Romanowsky stain; peripheral blood film: 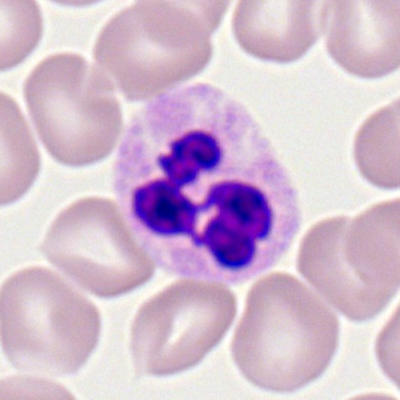 Q: What is the morphological classification of this cell?
A: Segmented neutrophil.